Bone marrow smear — 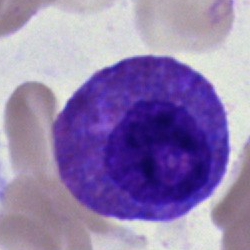
Cell at the center identified as an eosinophil.